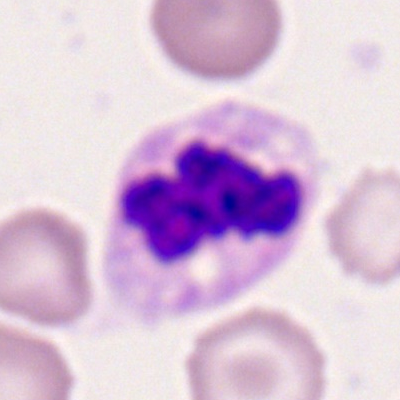
Impression — polymorphonuclear neutrophil.